Bone marrow smear:
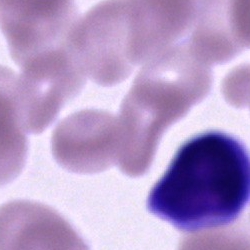The cell shown is a lymphocyte.